Brightfield microscopy, 40× oil immersion. Bone marrow smear.
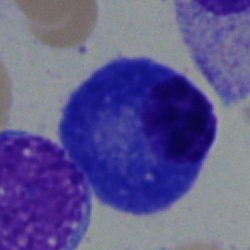

Q: Which cell type is shown here?
A: It is a plasma cell.